Bone marrow smear:
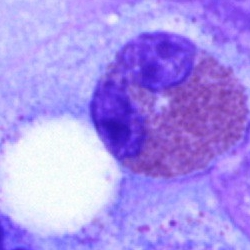 Q: What type of cell is this?
A: Eosinophilic granulocyte.